Single-cell crop; bone marrow smear
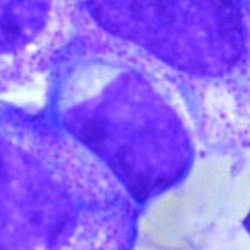

The cell shown is an artifact.